Bone marrow smear:
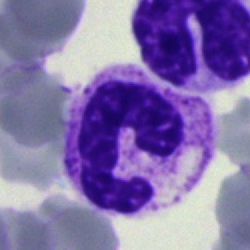

Q: Which cell type is shown here?
A: Neutrophil (segmented).